Cell of interest centered in the field. Bone marrow aspirate smear: 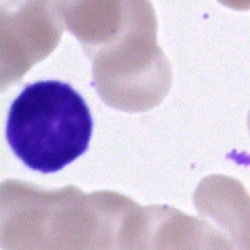

This is a lymphocyte.